Bone marrow smear:
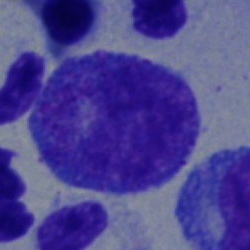

Q: Identify the cell.
A: It is a promyelocyte.